Bone marrow aspirate smear — 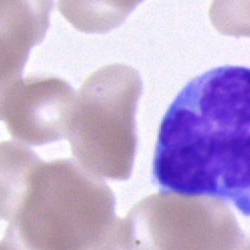
Morphology consistent with an unidentifiable cell.